Peripheral blood smear · CellaVision DM96 digital cell image · 360 by 363 pixels — 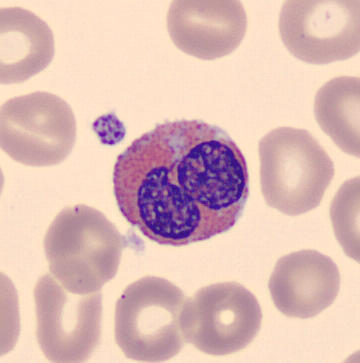 Cell type — eosinophilic granulocyte.